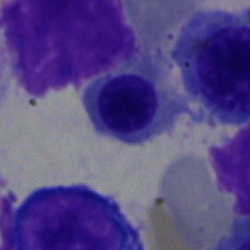

Q: Identify the cell.
A: A nucleated red cell.